Bone marrow aspirate smear. 40× objective, oil immersion — 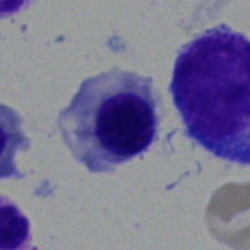 Q: Identify the cell.
A: This is a normoblast.